Peripheral blood film. Field centered on one cell: 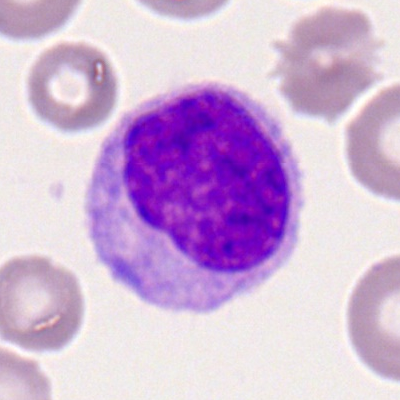

Specimen: peripheral blood film.
Cell: monocyte.
Lineage: myeloid.